Peripheral blood film: 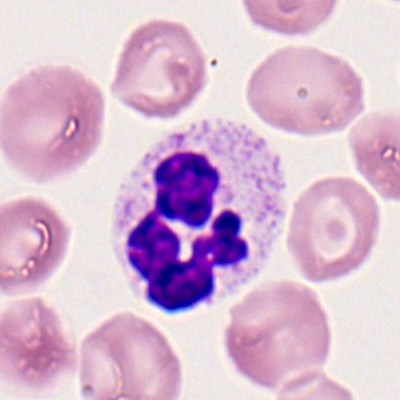

The cell shown is a segmented neutrophil.